Bone marrow aspirate smear:
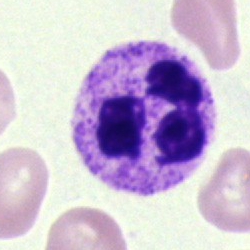This is a polymorphonuclear neutrophil.